40× oil immersion; bone marrow aspirate smear
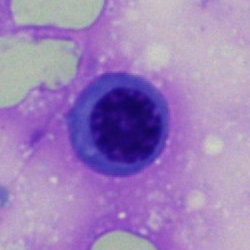

Morphological class: nucleated red cell.